Brightfield, 100× oil-immersion objective; peripheral blood film; Romanowsky-stained.
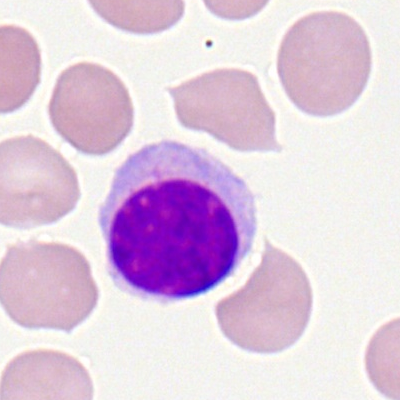 Morphology consistent with a lymphocyte.